Bone marrow aspirate smear. MGG-stained: 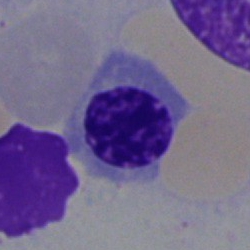
{"cell_type": "erythroblast", "lineage": "erythroid"}